Bone marrow aspirate smear.
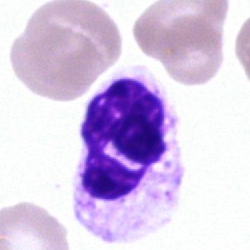
A polymorphonuclear neutrophil.